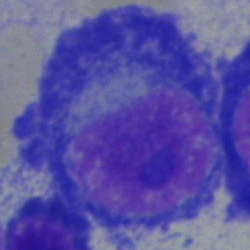Plasmacyte.